Bone marrow smear:
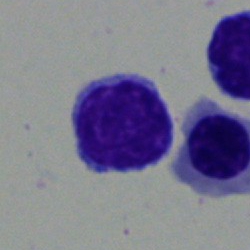Cell: lymphocyte.